MGG-stained; bone marrow aspirate smear; field centered on one cell: 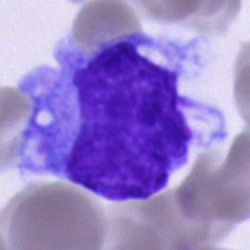

Q: Identify the cell.
A: Monocyte.